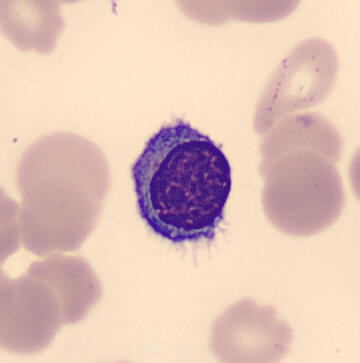 Peripheral blood smear. May Grünwald-Giemsa stain. Cell: lymphocyte.